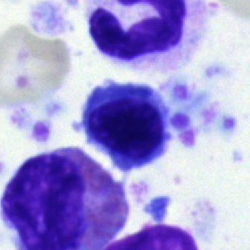
Cell — erythroblast.